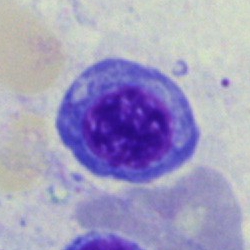 Classification = nucleated red blood cell.